Bone marrow aspirate smear · 40× oil immersion.
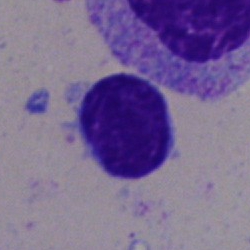
Impression → lymphocyte.